MGG-stained. 40× oil immersion. Bone marrow aspirate smear.
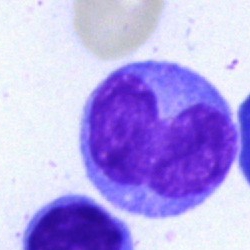Cell type — monocyte.